Bone marrow aspirate smear:
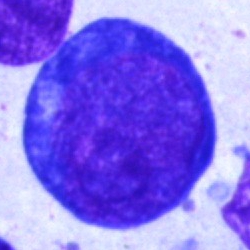Q: What is the morphological classification of this cell?
A: Proerythroblast.